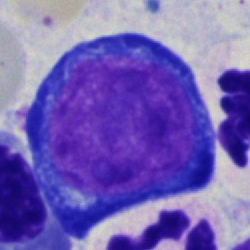

Impression — pronormoblast.